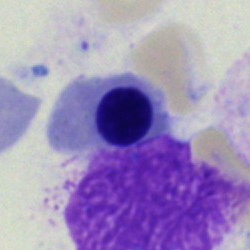
Q: Identify the cell.
A: Normoblast.